Bone marrow smear. 250 by 250 pixels:
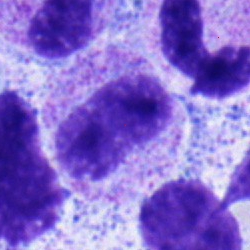 Specimen: bone marrow smear.
Classification: band-form neutrophil.